Brightfield microscopy, 40× oil immersion. Bone marrow aspirate smear
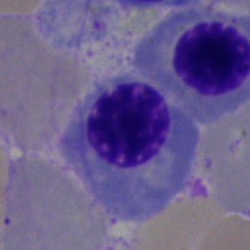
Showing an erythroblast.